M8 digital microscope (Precipoint), 100× oil immersion; peripheral blood film:
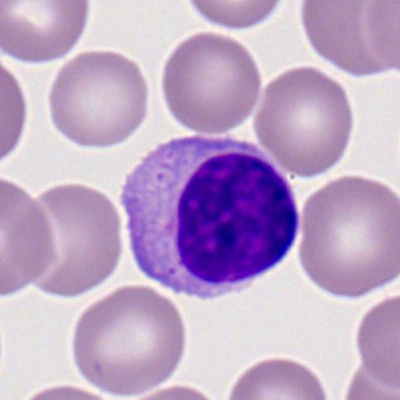 Morphology consistent with a typical lymphocyte.